100× objective, oil immersion; peripheral blood film; cell of interest centered in the field: 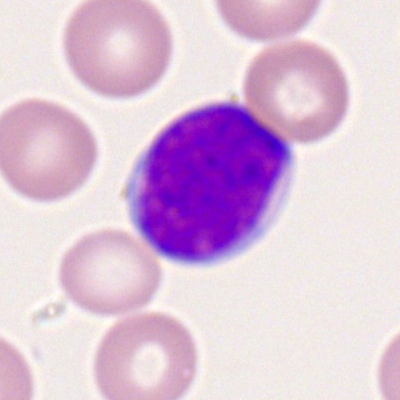

Myeloblast.